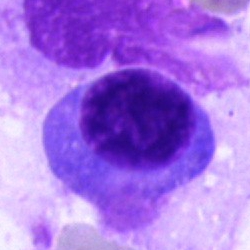
Morphology consistent with a plasma cell.